Image size 360×363; peripheral blood smear; cell of interest centered in the field — 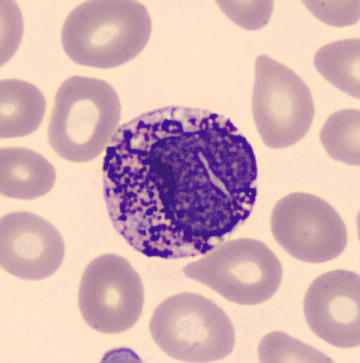Basophilic granulocyte.